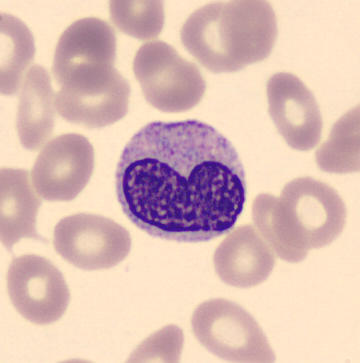
Cell type — metamyelocyte.